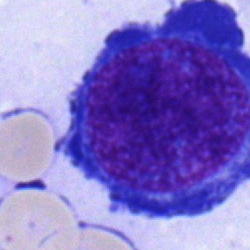Specimen: bone marrow smear.
Cell type: pronormoblast.
Lineage: erythroid.